250×250 · bone marrow smear:
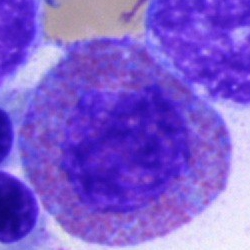 The classification is eosinophil.